Bone marrow aspirate smear; cropped around one cell.
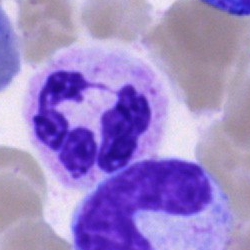Q: What type of cell is this?
A: Neutrophil (segmented).